Bone marrow aspirate smear:
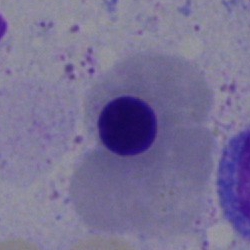Q: What type of cell is this?
A: Erythroblast.